250 by 250 pixels; bone marrow aspirate smear:
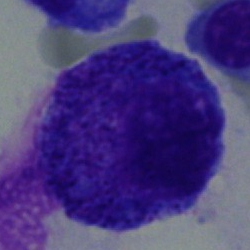Morphology consistent with a promyelocyte.